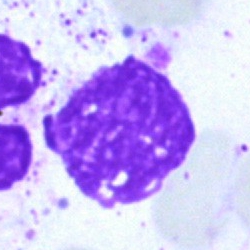
Q: What is shown here?
A: This is an artifact.